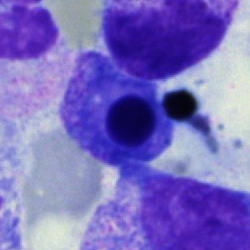
An erythroblast on a bone marrow smear.